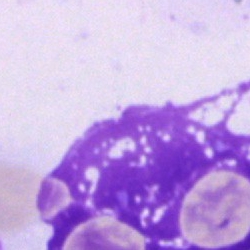The classification is artefact.